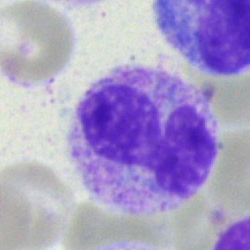A monocyte on a bone marrow smear.